Bone marrow aspirate smear — 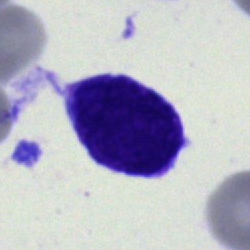

Specimen: bone marrow aspirate smear.
Classification: blast.